Peripheral blood film.
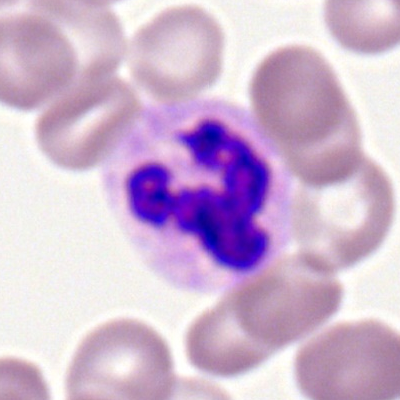
Morphology — neutrophil (segmented).